40× objective, oil immersion. Bone marrow smear — 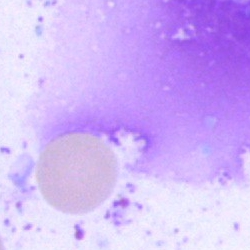
Showing an artefact.